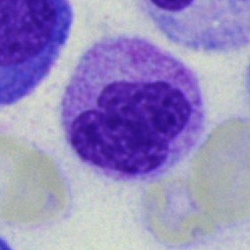

Q: What is shown here?
A: This is a neutrophil (segmented).